Bone marrow smear
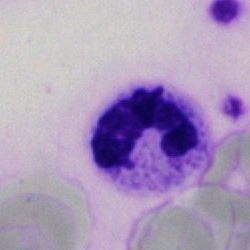

Specimen: bone marrow aspirate smear.
Classification: segmented neutrophil.
Lineage: myeloid.